Bone marrow aspirate smear.
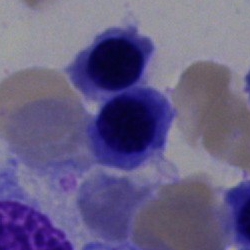This is a nucleated red blood cell.